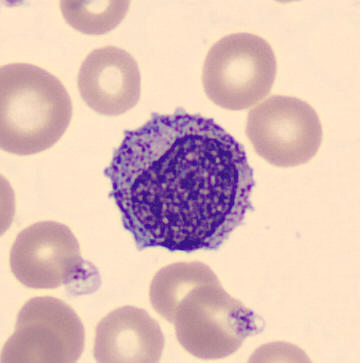
Acquisition: Imaged on a CellaVision DM96 analyser; peripheral blood smear; cropped around one cell. Q: What cell is this?
A: A myelocyte.